Bone marrow aspirate smear
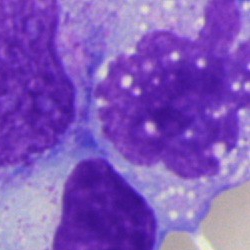A monocyte.